May-Grünwald-Giemsa stain · cropped around one cell · bone marrow smear:
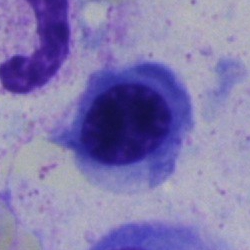

Specimen: bone marrow aspirate smear.
Morphological class: normoblast.
Lineage: erythroid.